Bone marrow smear:
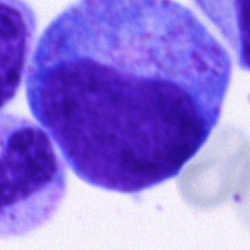
Cell — promyelocyte.